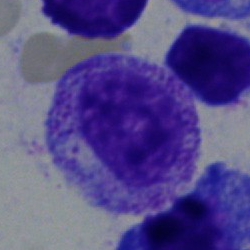Cell at the center identified as a myelocyte.